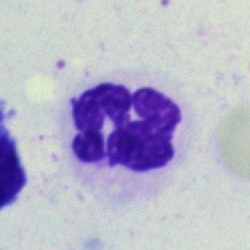
Morphological class = neutrophil (segmented).